Bone marrow smear.
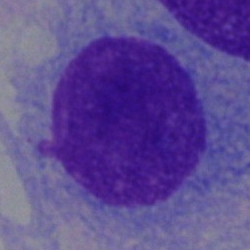
Specimen: bone marrow aspirate smear.
Cell type: plasma cell.
Lineage: lymphoid.